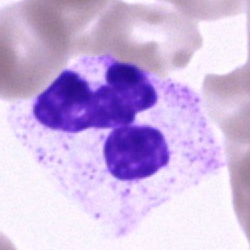 Q: What is the morphological classification of this cell?
A: This is a segmented neutrophil.